Image size 250×250; Pappenheim-stained; bone marrow smear.
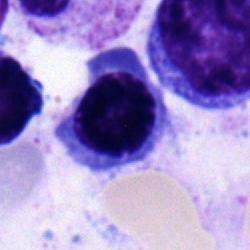Specimen: bone marrow aspirate smear.
Cell type: nucleated red cell.